Brightfield, 40× oil-immersion objective · 250 by 250 pixels · bone marrow smear: 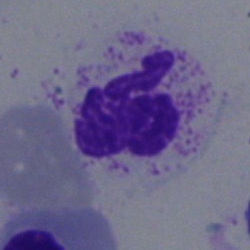 {"cell_type": "neutrophil (segmented)"}